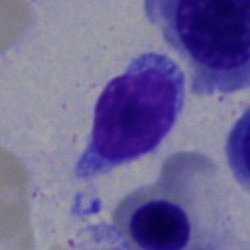Q: What is the morphological classification of this cell?
A: A lymphocyte.